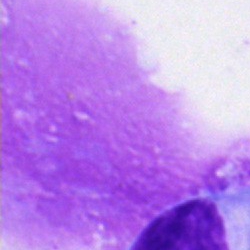 Specimen: bone marrow aspirate smear.
Cell: artefact.